Bone marrow smear; 250 by 250 pixels: 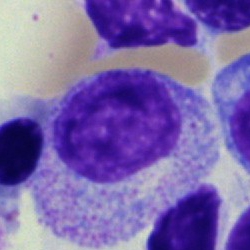A myelocyte.